Bone marrow aspirate smear
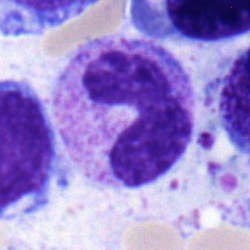
Morphological class = band-form neutrophil.